Bone marrow aspirate smear: 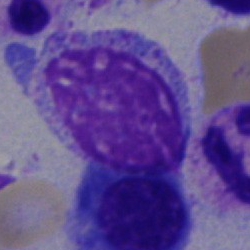

Q: What is shown here?
A: Artefact.